Bone marrow aspirate smear · 40× oil immersion — 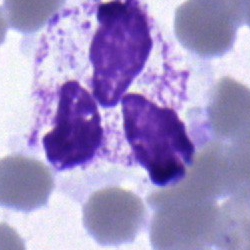

Impression — polymorphonuclear neutrophil.